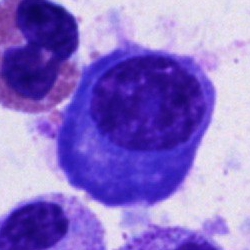
{"cell_type": "plasma cell", "lineage": "lymphoid"}